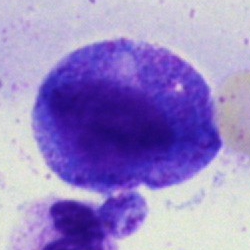
Promyelocyte.